Bone marrow smear — 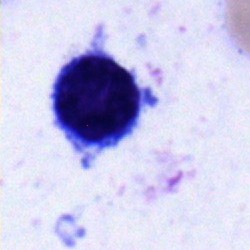Impression → lymphocyte.